Peripheral blood smear · brightfield, 100× oil-immersion objective: 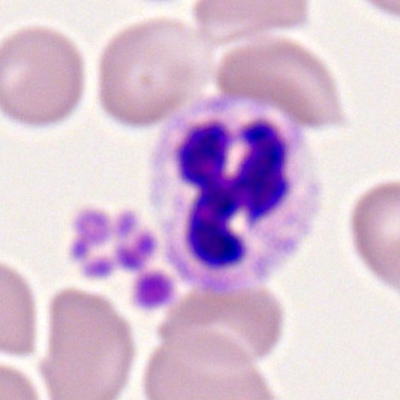

The cell is neutrophil (segmented).